MGG-stained. Bone marrow aspirate smear — 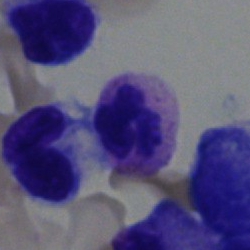

The cell type is neutrophil (segmented).